Bone marrow aspirate smear — 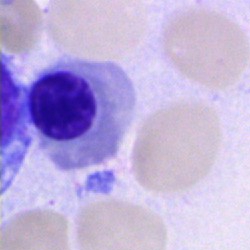Nucleated red cell.